Bone marrow smear: 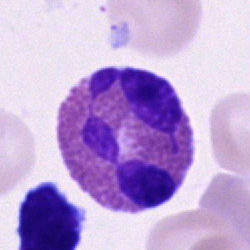 This is an eosinophilic granulocyte.